Bone marrow aspirate smear.
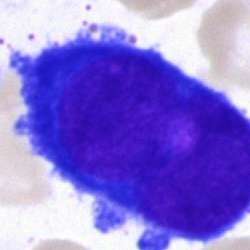

Q: What is the morphological classification of this cell?
A: A pronormoblast.